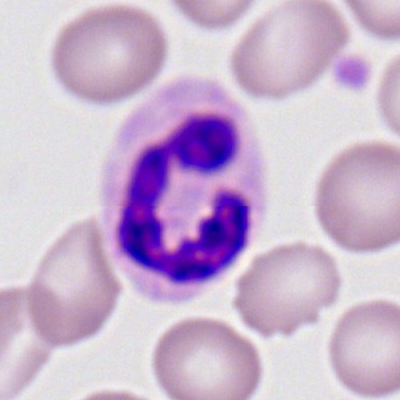

The classification is neutrophil (segmented).